Bone marrow smear · brightfield, 40× oil-immersion objective:
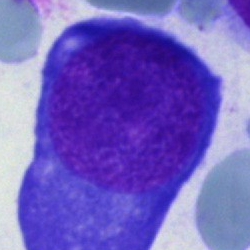

Specimen: bone marrow smear.
Classification: proerythroblast.
Lineage: erythroid.